Bone marrow smear
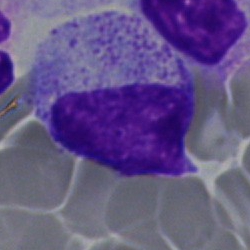
{"cell_type": "myelocyte"}